Image size 250×250. Bone marrow aspirate smear:
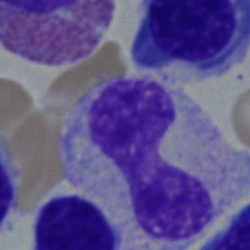
Classification: neutrophil (band).